Bone marrow smear.
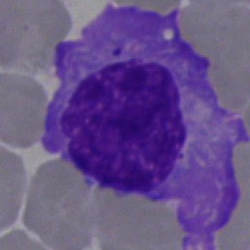
Cell type — plasma cell.